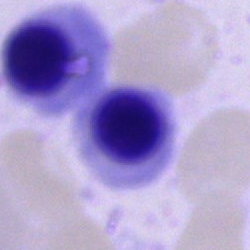Bone marrow aspirate smear, cell at the center — normoblast.